Bone marrow smear:
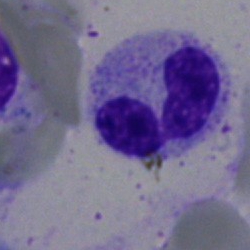 Q: What is shown here?
A: This is a segmented neutrophil.